Bone marrow aspirate smear; 250×250:
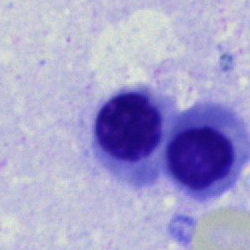Cell type — normoblast.